Bone marrow aspirate smear: 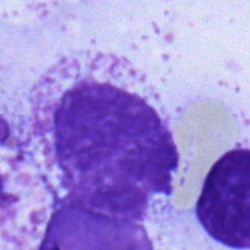The morphological class is myelocyte.